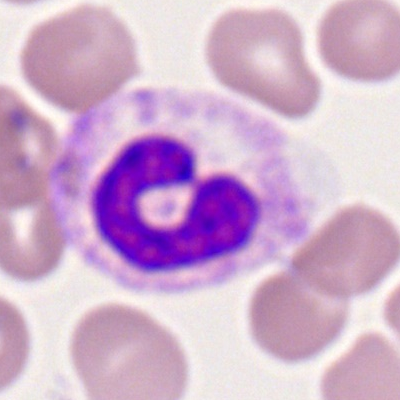

Peripheral blood film, cell at the center — neutrophil (band).